Bone marrow smear:
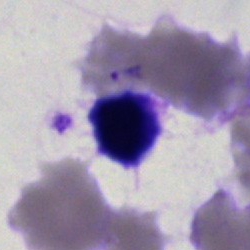
The morphological class is artifact.